Bone marrow smear. Brightfield microscopy, 40× oil immersion. 250×250
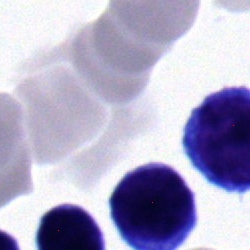Q: Identify the cell.
A: It is a lymphocyte.